Bone marrow aspirate smear: 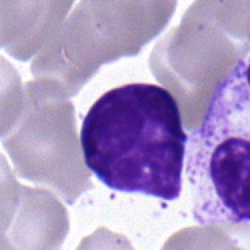A lymphocyte.